Peripheral blood film · Romanowsky stain
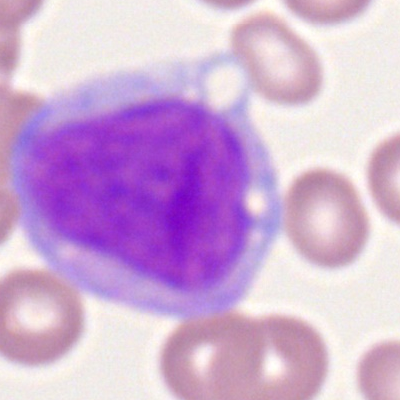

Specimen: peripheral blood smear.
Cell: myeloid blast.
Lineage: myeloid.